Bone marrow smear — 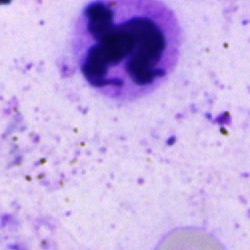
Specimen: bone marrow smear.
Cell type: neutrophil (segmented).